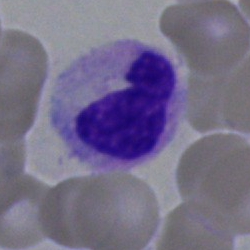 Q: What cell is this?
A: This is a band-form neutrophil.